Bone marrow smear. 250×250 px
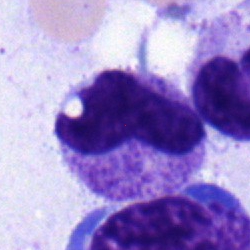 The cell is band-form neutrophil.